Peripheral blood film.
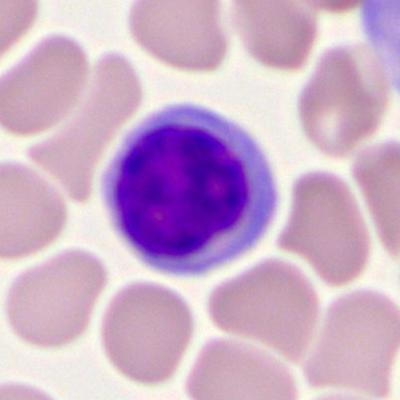Q: Identify the cell.
A: A typical lymphocyte.